Bone marrow smear: 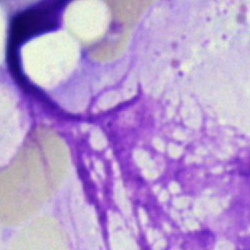

Morphology → artefact.